Pappenheim-stained; bone marrow aspirate smear
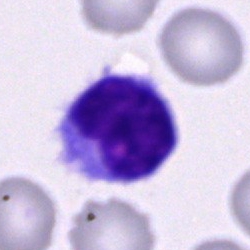
Impression — lymphocyte.